Bone marrow aspirate smear — 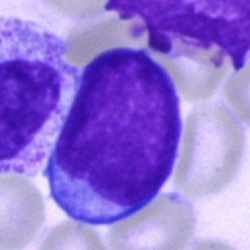
Q: What is shown here?
A: Blast cell.